Bone marrow aspirate smear.
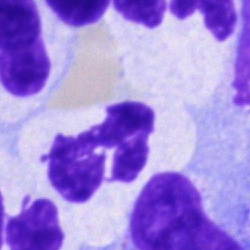The morphological class is polymorphonuclear neutrophil.